Bone marrow smear. Brightfield microscopy, 40× oil immersion.
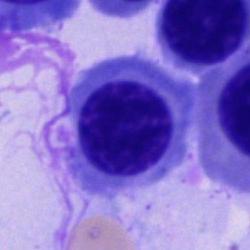 Q: Which cell type is shown here?
A: A nucleated red cell.